40× oil immersion. Bone marrow smear. Cell of interest centered in the field: 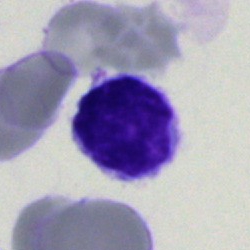 Cell at the center identified as a lymphocyte.